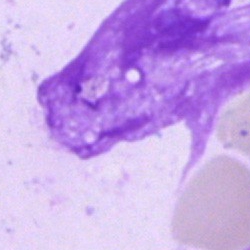Cell — artefact.